Bone marrow aspirate smear: 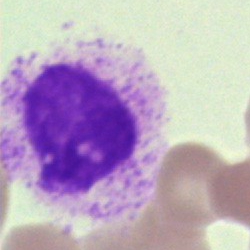
This is an artifact.